Bone marrow aspirate smear · May-Grünwald-Giemsa/Pappenheim stain: 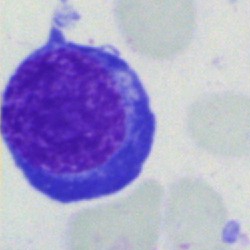Morphological class: normoblast.